Bone marrow smear. May-Grünwald-Giemsa/Pappenheim stain: 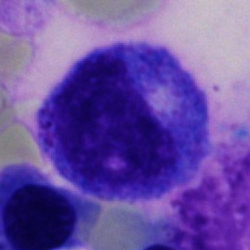
Impression → progranulocyte.